Cell of interest centered in the field; bone marrow smear — 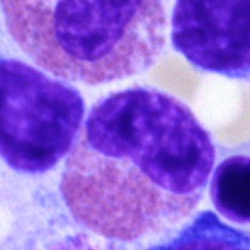The cell shown is an eosinophil.